Bone marrow smear
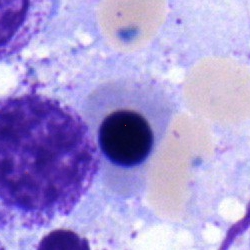
Q: What is the morphological classification of this cell?
A: Erythroblast.